Peripheral blood smear: 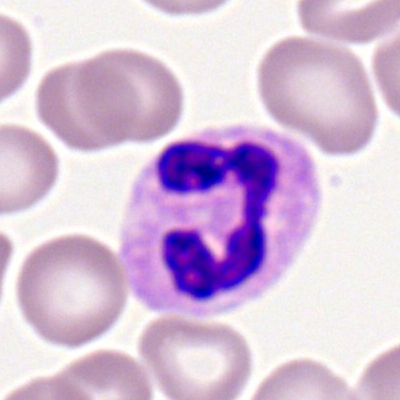
Specimen: peripheral blood smear.
Cell: neutrophil (segmented).
Lineage: myeloid.